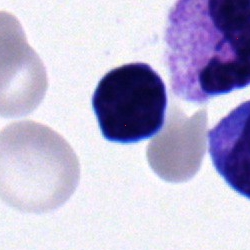
The classification is lymphocyte.